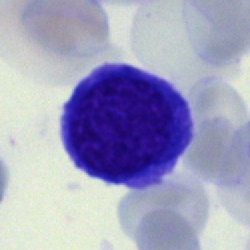 Q: What is the morphological classification of this cell?
A: A lymphocyte.